Bone marrow smear · MGG-stained:
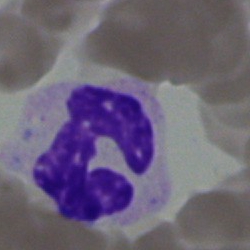
{"cell_type": "segmented neutrophil", "lineage": "myeloid"}